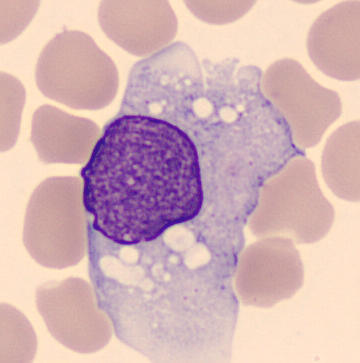Morphological class — monocyte.